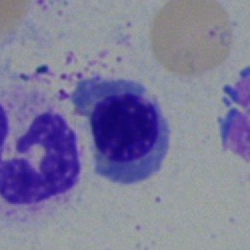

Morphological class = nucleated red cell.